Bone marrow aspirate smear. 250×250: 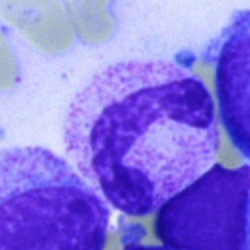 Classification: segmented neutrophil.